Image size 250×250. Bone marrow aspirate smear
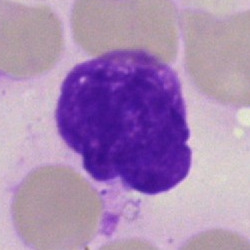

Specimen: bone marrow smear.
Cell type: artifact.